250×250 · bone marrow aspirate smear.
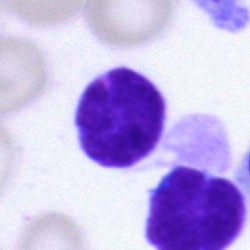 Impression — lymphocyte.